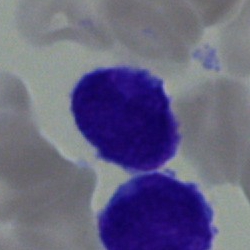 Morphology → blast.